Bone marrow smear:
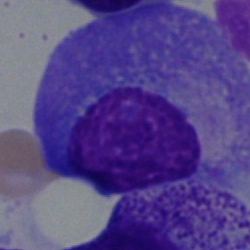
Morphology → plasmacyte.